Bone marrow aspirate smear. 40× oil immersion — 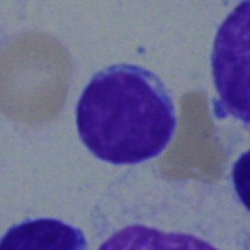Impression → lymphocyte.